Bone marrow aspirate smear · Pappenheim-stained · cell of interest centered in the field — 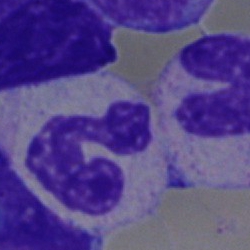The cell shown is a segmented neutrophil.